Bone marrow smear · field centered on one cell.
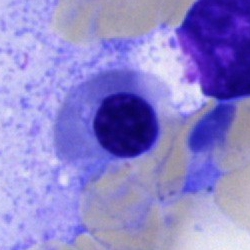Showing an erythroblast.